250×250 · bone marrow smear · 40× oil immersion:
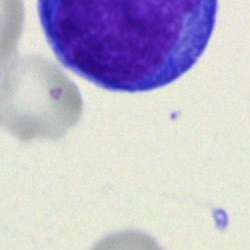

The classification is pronormoblast.